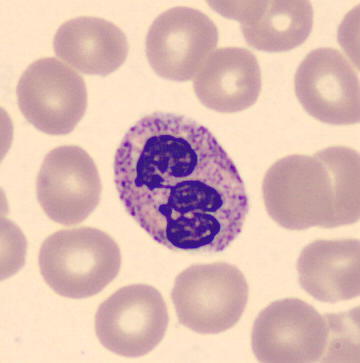
Cell at the center identified as a polymorphonuclear neutrophil.
Peripheral blood smear. MGG-stained.